Bone marrow smear. Cropped around one cell. 40× oil immersion.
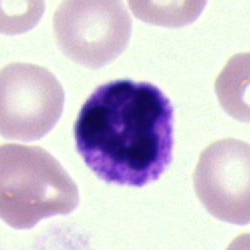Cell at the center identified as a polymorphonuclear neutrophil.